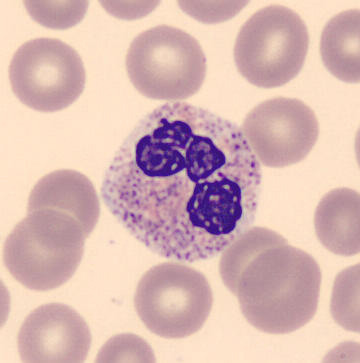
This is a neutrophil (segmented). Preparation: Peripheral blood smear.